MGG-stained. Bone marrow aspirate smear — 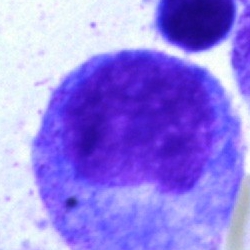 Classification = progranulocyte.